Bone marrow smear: 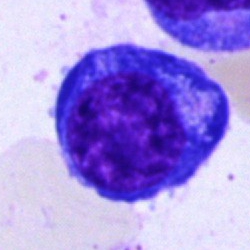
Showing an erythroblast.